Peripheral blood smear
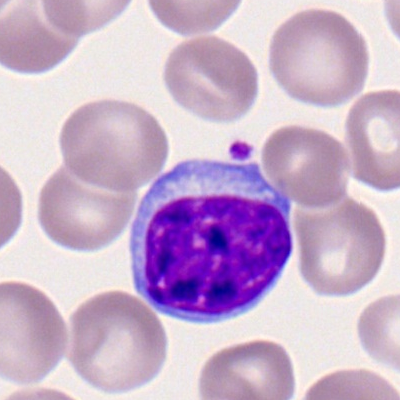 Morphological class = typical lymphocyte.